Bone marrow smear.
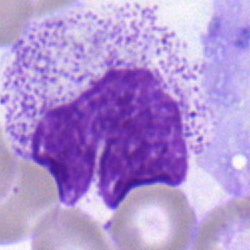
Cell type — stab cell.